40× oil immersion; bone marrow aspirate smear; cropped around one cell.
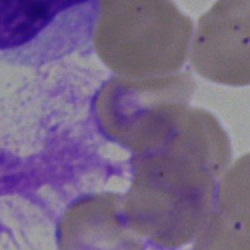

Specimen: bone marrow smear.
Cell: artefact.